40× objective, oil immersion; bone marrow smear.
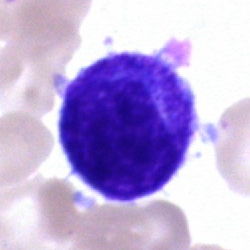Cell at the center identified as a progranulocyte.